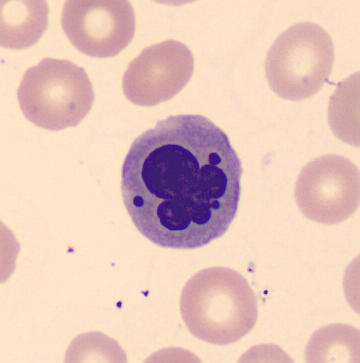
This is a nucleated red cell.